Bone marrow aspirate smear.
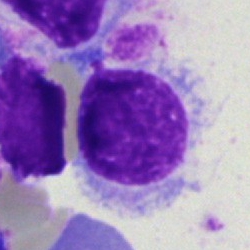
A lymphocyte.